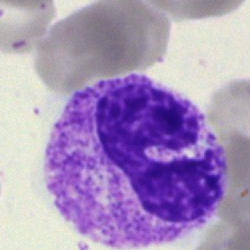 Bone marrow smear showing a stab cell.